Bone marrow aspirate smear. Brightfield microscopy, 40× oil immersion — 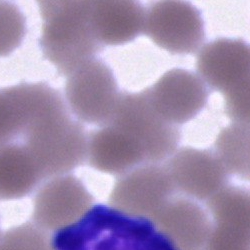 Specimen: bone marrow aspirate smear.
Morphological class: artifact.